Bone marrow smear; 250 by 250 pixels; single-cell crop: 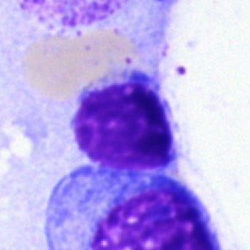 Q: What type of cell is this?
A: Lymphocyte.